Romanowsky stain; peripheral blood film; 100× oil immersion, 14.14 px/µm.
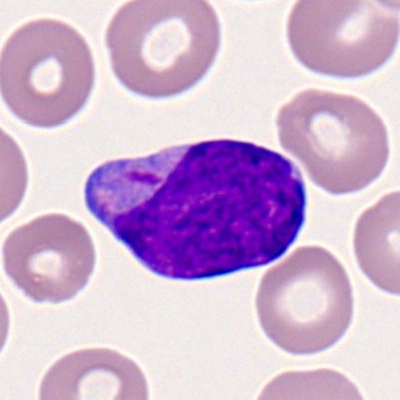

Specimen: peripheral blood film.
Cell type: myeloid blast.